Image size 250×250 · bone marrow smear.
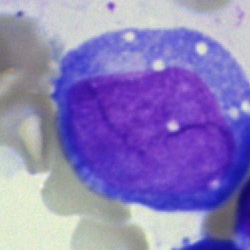Impression — blast.